Bone marrow smear · 250 by 250 pixels: 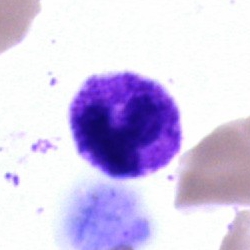
This is a polymorphonuclear neutrophil.